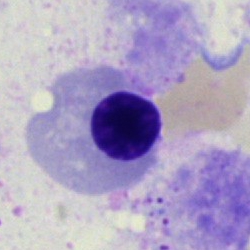 {"cell_type": "erythroblast"}